Bone marrow smear:
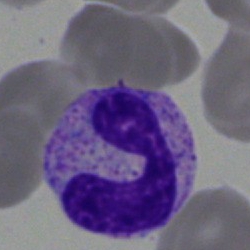Showing a neutrophil (segmented).